Bone marrow aspirate smear · single-cell crop:
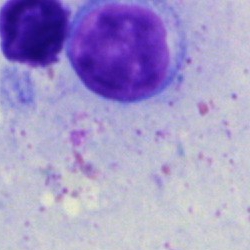Q: What is the morphological classification of this cell?
A: It is a lymphocyte.